40× objective, oil immersion. Bone marrow aspirate smear: 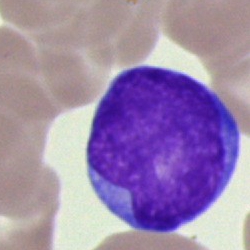Morphology consistent with a blast.